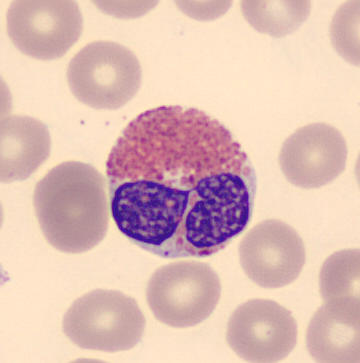

Eosinophilic granulocyte.
Peripheral blood smear.